Bone marrow aspirate smear:
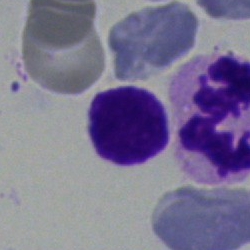

The classification is lymphocyte.